250×250 px · bone marrow aspirate smear · field centered on one cell: 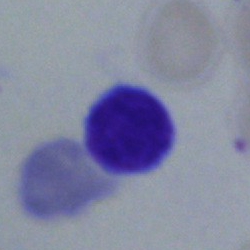 {"cell_type": "lymphocyte", "lineage": "lymphoid"}